40× oil immersion; bone marrow smear
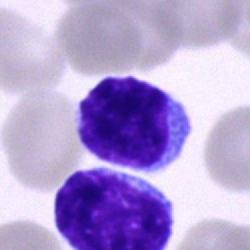
Classification = lymphocyte.